Peripheral blood smear; Romanowsky-stained — 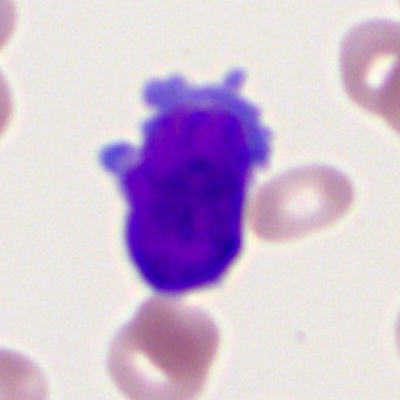 Q: What cell is this?
A: Myeloblast.